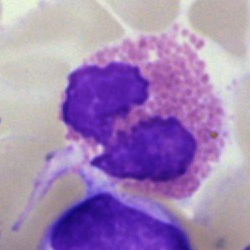
Single-cell crop from a bone marrow smear: eosinophil.